40× objective, oil immersion. Single-cell crop. Bone marrow smear.
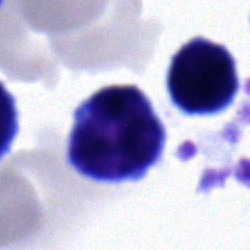 Cell = lymphocyte.